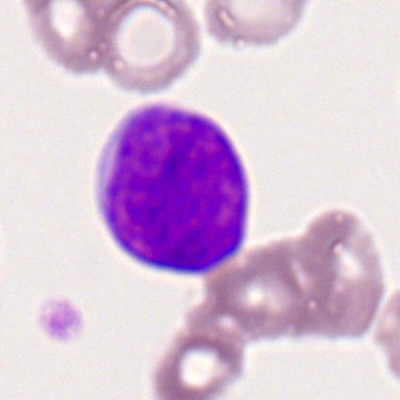Morphological class: myeloblast.